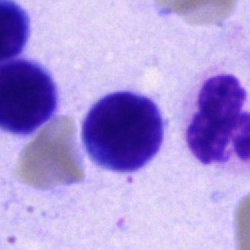 The cell shown is a lymphocyte.